Cell of interest centered in the field · bone marrow aspirate smear — 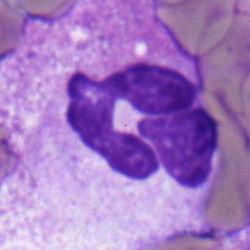
The cell shown is a polymorphonuclear neutrophil.